Bone marrow smear
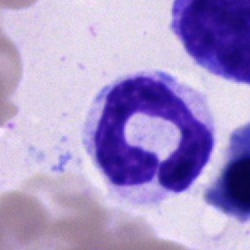

Morphology consistent with a stab cell.